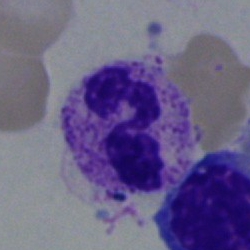
Single-cell crop from a bone marrow smear: neutrophil (segmented).